Bone marrow smear:
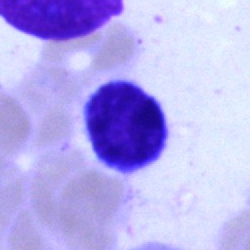 Q: What type of cell is this?
A: It is a lymphocyte.